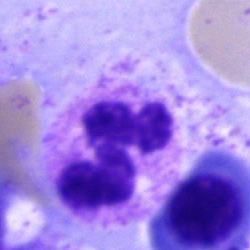

Single-cell crop from a bone marrow smear: neutrophil (segmented).